Bone marrow smear · Pappenheim-stained:
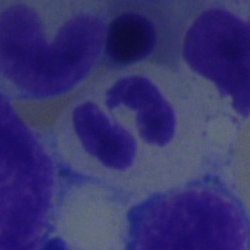

Impression → neutrophil (segmented).